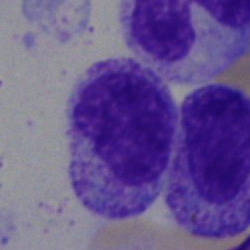

Cell at the center identified as a myelocyte.